250×250; bone marrow aspirate smear; Pappenheim-stained.
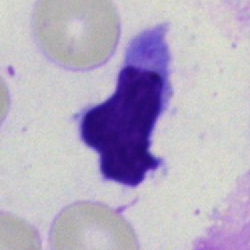The classification is lymphocyte.